Peripheral blood film — 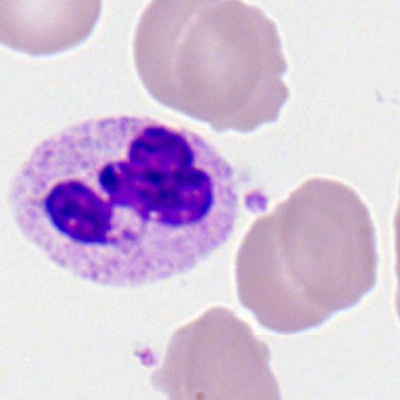Cell type — polymorphonuclear neutrophil.